Brightfield, 40× oil-immersion objective · bone marrow smear:
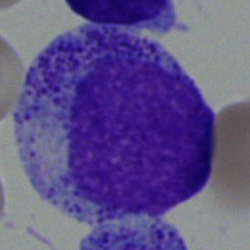 Progranulocyte.